Bone marrow aspirate smear — 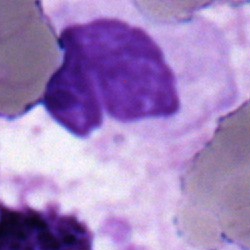 Showing a neutrophil (segmented).